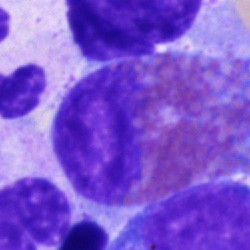 Impression → eosinophil.